Bone marrow smear. Image size 250×250. Single-cell crop — 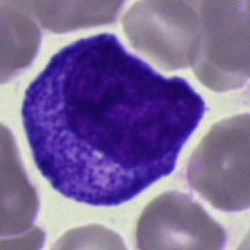

The cell type is promyelocyte.